Bone marrow smear: 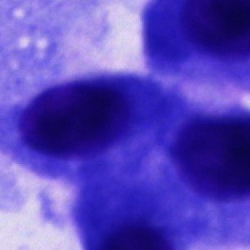

Morphology consistent with an other cell.